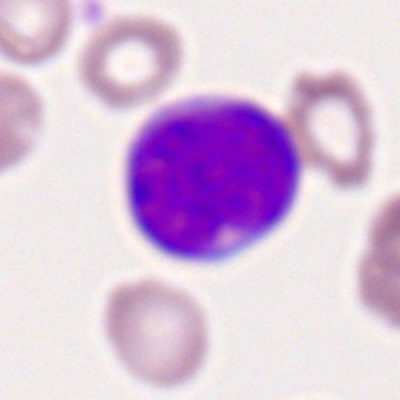

Cell at the center identified as a myeloid blast.